Brightfield microscopy, 40× oil immersion. Field centered on one cell. Bone marrow aspirate smear: 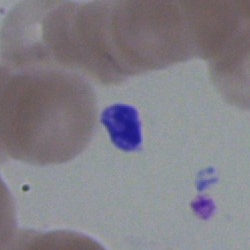
Showing an artefact.